Bone marrow aspirate smear; single-cell crop
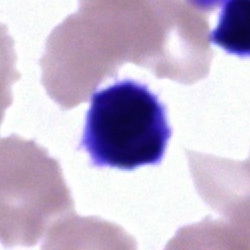Specimen: bone marrow aspirate smear.
Morphological class: artefact.